Bone marrow smear: 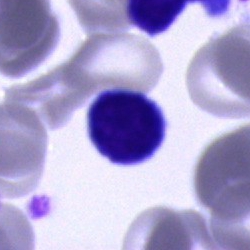

Morphological class: lymphocyte.